Bone marrow smear.
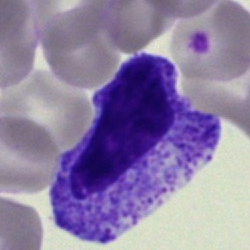

A progranulocyte.